Bone marrow aspirate smear:
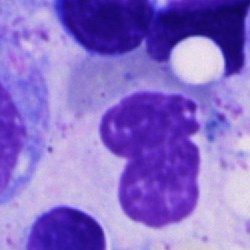

{"cell_type": "neutrophil (segmented)"}